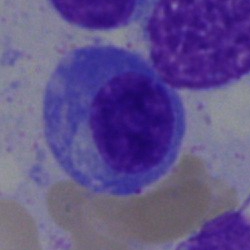 Cell = plasmacyte.